Peripheral blood smear: 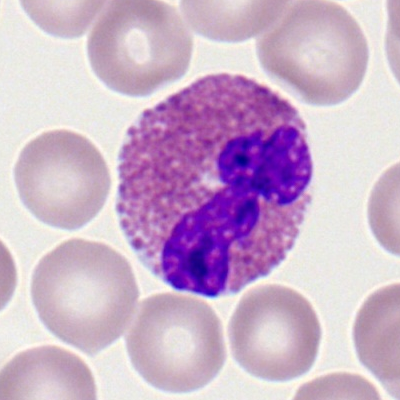
Q: What cell is this?
A: An eosinophil.